Peripheral blood film: 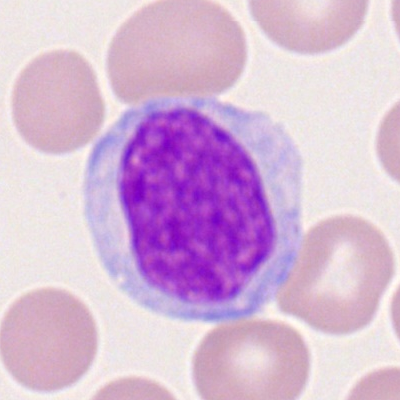A monocyte.